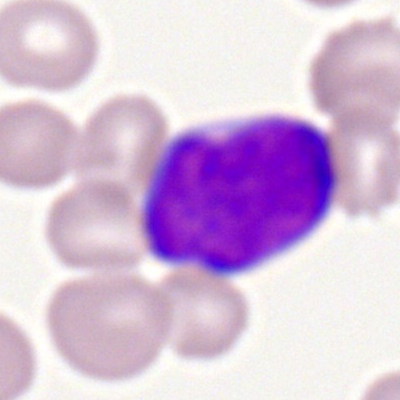 Classification: myeloblast.